Bone marrow smear: 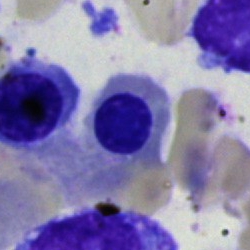

Q: What type of cell is this?
A: It is a normoblast.